Bone marrow aspirate smear — 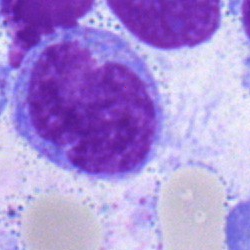 Showing a monocyte.